Bone marrow smear · cell of interest centered in the field:
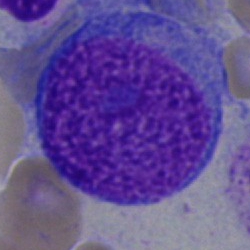 Q: What is the morphological classification of this cell?
A: It is a blast cell.